Bone marrow smear:
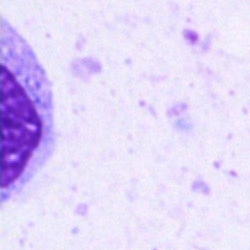 Cell: artefact.